Brightfield microscopy, 40× oil immersion · bone marrow smear: 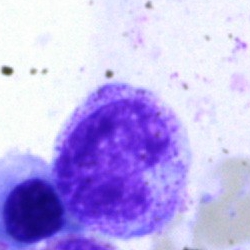{"cell_type": "metamyelocyte", "lineage": "myeloid"}